Bone marrow smear
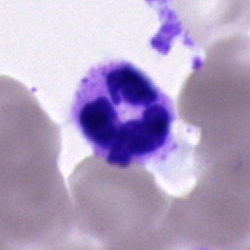

Morphological class = neutrophil (segmented).